250 by 250 pixels; 40× objective, oil immersion; bone marrow aspirate smear
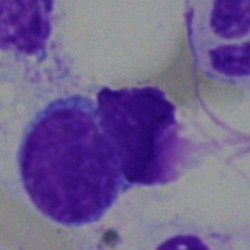 A lymphocyte.